Bone marrow smear. Brightfield microscopy, 40× oil immersion
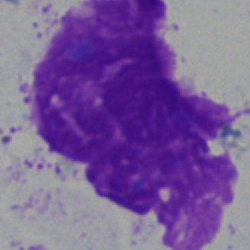 Impression → artifact.